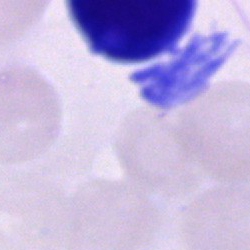
Artifact.